Bone marrow smear: 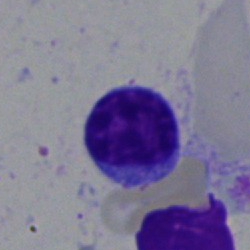
Q: What type of cell is this?
A: Lymphocyte.